Peripheral blood smear. 100× oil immersion, 14.14 px/µm: 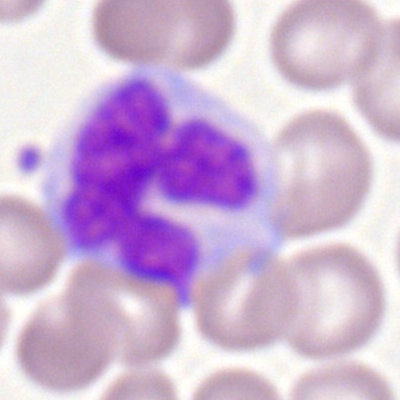 The cell is monocyte.